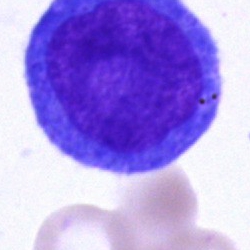 Q: What is the morphological classification of this cell?
A: A blast.